Bone marrow aspirate smear
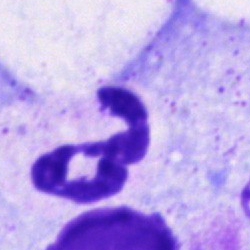 Cell type — polymorphonuclear neutrophil.